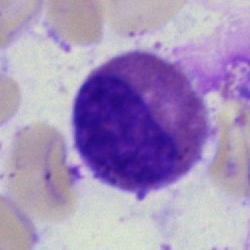

Q: What is shown here?
A: An eosinophilic granulocyte.